Bone marrow smear: 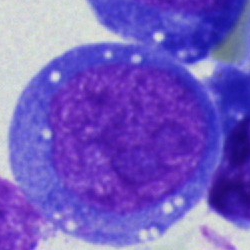Q: What cell is this?
A: This is a blast cell.